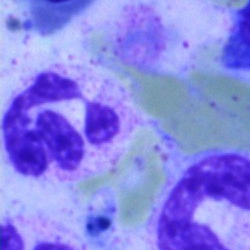 A polymorphonuclear neutrophil.